Bone marrow aspirate smear — 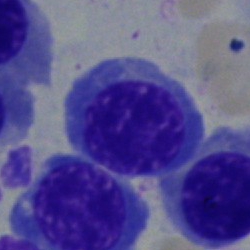 The cell shown is an erythroblast.